Peripheral blood film — 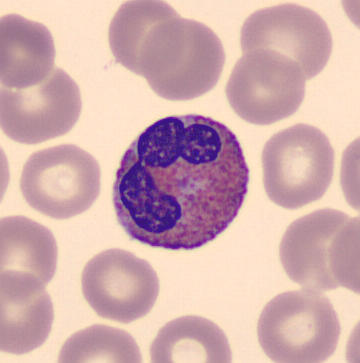 Morphology — eosinophilic granulocyte.